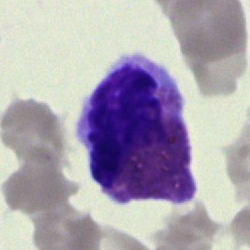
This is an eosinophil.